Bone marrow smear: 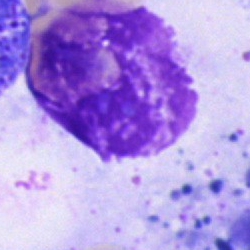Morphology — artifact.